Cropped around one cell; bone marrow smear:
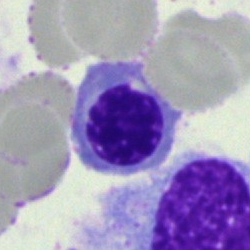This is a nucleated red cell.